Bone marrow smear. Single-cell crop.
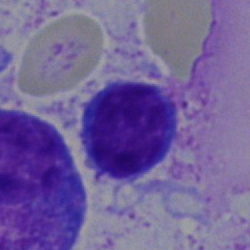Q: What cell is this?
A: It is a lymphocyte.